Bone marrow smear · May-Grünwald-Giemsa/Pappenheim stain: 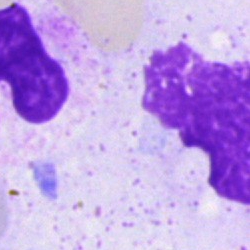 The cell shown is an artefact.